Bone marrow aspirate smear — 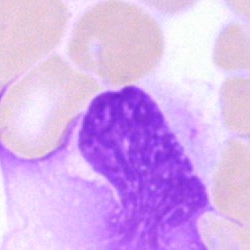
Q: What is shown here?
A: An artifact.